Bone marrow smear. Image size 250×250:
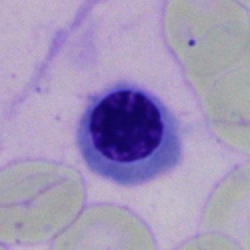
Morphology consistent with a nucleated red cell.